Cropped around one cell · bone marrow aspirate smear · brightfield microscopy, 40× oil immersion: 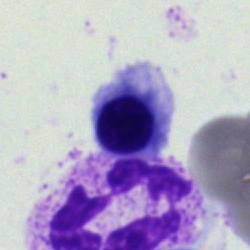 Morphology consistent with an erythroblast.